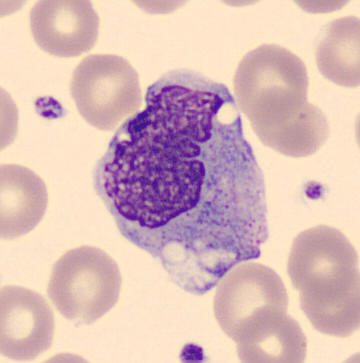
Peripheral blood smear.
The cell is monocyte.